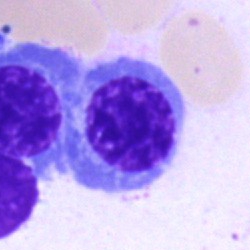 Morphological class: erythroblast.